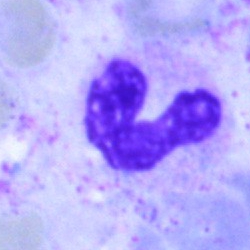 Q: Identify the cell.
A: A neutrophil (band).